Bone marrow aspirate smear: 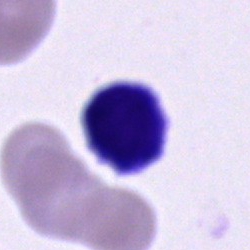
{"cell_type": "unidentifiable cell"}